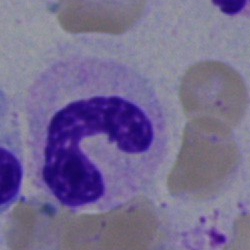Morphological class — band-form neutrophil.